40× objective, oil immersion; bone marrow smear; 250×250:
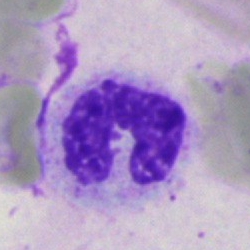 Specimen: bone marrow aspirate smear.
Cell: stab cell.
Lineage: myeloid.